Bone marrow smear — 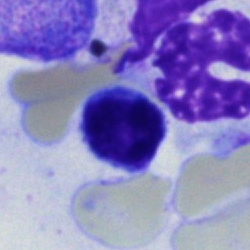 Q: What is the morphological classification of this cell?
A: A lymphocyte.